Field centered on one cell. Bone marrow aspirate smear
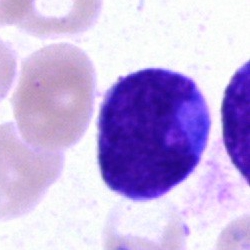
Q: What type of cell is this?
A: A blast cell.